Bone marrow smear: 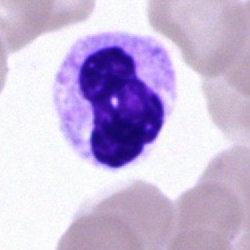The cell is segmented neutrophil.